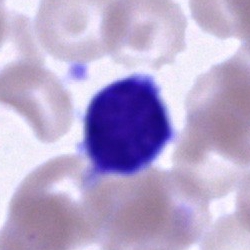 Morphology → lymphocyte.